Bone marrow aspirate smear: 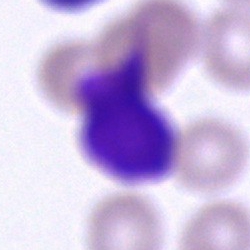Impression → unidentifiable cell.